Bone marrow smear: 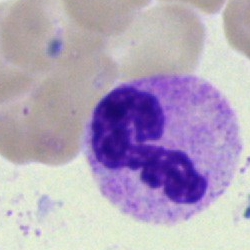 Impression — neutrophil (segmented).